Cell of interest centered in the field; bone marrow aspirate smear; 40× objective, oil immersion
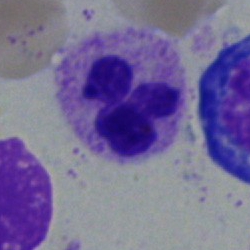Showing a neutrophil (segmented).